Bone marrow aspirate smear: 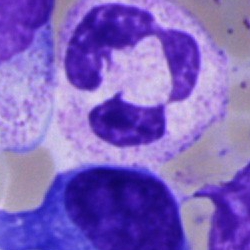
A neutrophil (segmented).